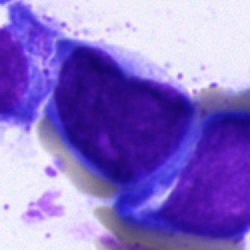

Bone marrow smear showing a blast.